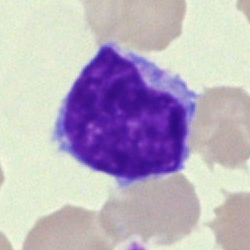 Cell: lymphocyte.